Bone marrow smear
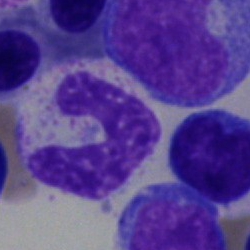Cell type = neutrophil (band).